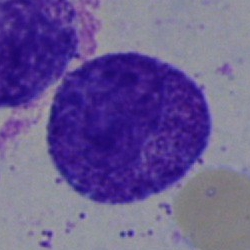Classification = promyelocyte.